Peripheral blood smear.
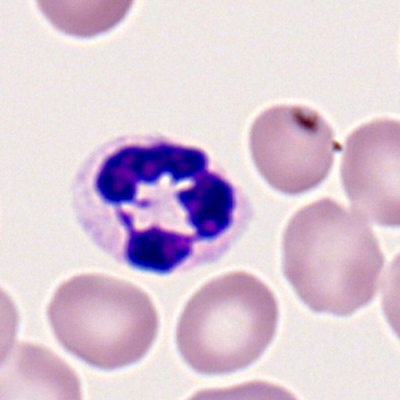Q: Which cell type is shown here?
A: It is a neutrophil (segmented).